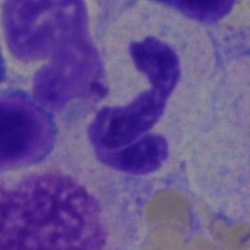
Classification = segmented neutrophil.